Bone marrow aspirate smear:
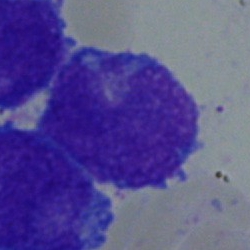 {"cell_type": "blast cell"}